Bone marrow aspirate smear: 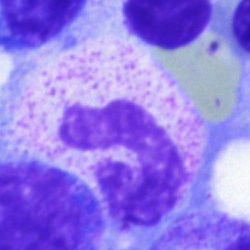The cell is neutrophil (segmented).